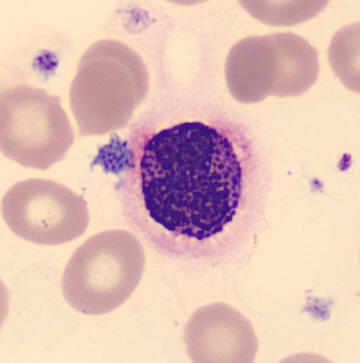 360 by 363 pixels · peripheral blood film. {"cell_type": "basophil", "lineage": "myeloid"}